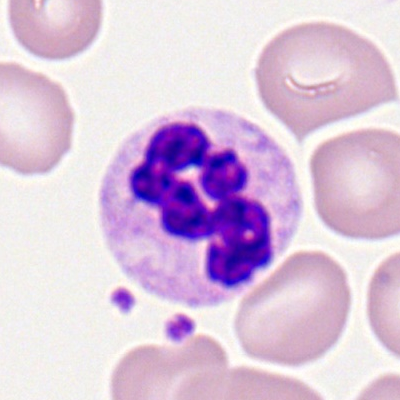Peripheral blood film, cell at the center — polymorphonuclear neutrophil.